Bone marrow smear; 40× oil immersion
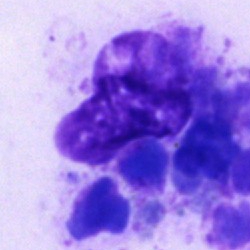Morphology consistent with an artefact.